Bone marrow smear; brightfield microscopy, 40× oil immersion.
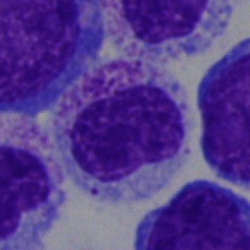

A myelocyte.